Brightfield microscopy, 40× oil immersion · bone marrow smear:
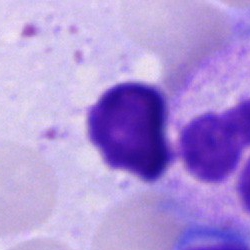
Artefact.